Bone marrow aspirate smear:
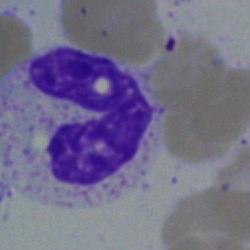 Morphological class = band neutrophil.